Single-cell crop. Bone marrow aspirate smear. 250×250 px.
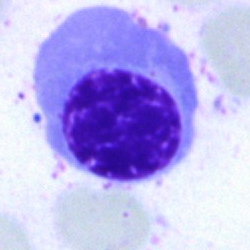

This is a nucleated red blood cell.